Bone marrow aspirate smear — 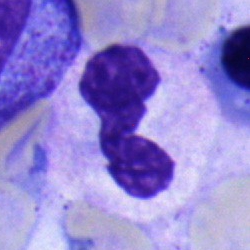The cell type is segmented neutrophil.